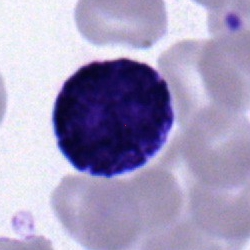Bone marrow smear showing a lymphocyte.